Bone marrow aspirate smear; 250×250 — 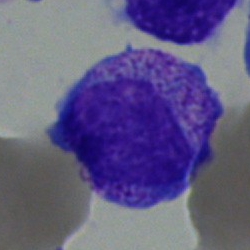 Q: What is shown here?
A: Myelocyte.